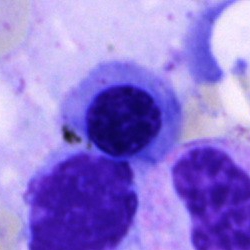

Specimen: bone marrow smear.
Morphological class: nucleated red blood cell.
Lineage: erythroid.